Peripheral blood film · Romanowsky-type stain: 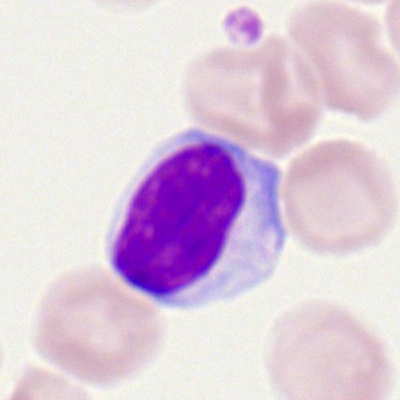{"cell_type": "lymphocyte", "lineage": "lymphoid"}